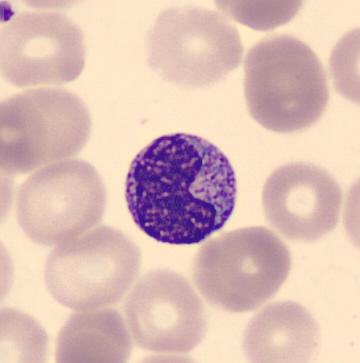 Image: Peripheral blood smear.
Metamyelocyte.